Bone marrow aspirate smear. 40× oil immersion. May-Grünwald-Giemsa stain — 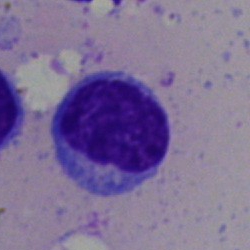 {"cell_type": "lymphocyte", "lineage": "lymphoid"}